Bone marrow smear:
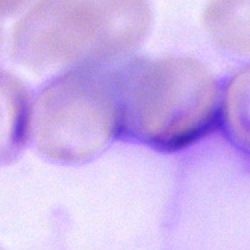
An artifact.